Bone marrow smear; field centered on one cell.
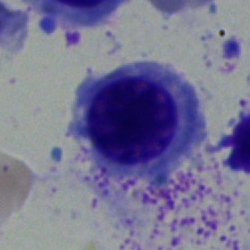Morphology consistent with an erythroblast.